MGG-stained. Bone marrow aspirate smear. Image size 250×250: 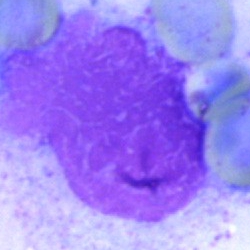 Morphology → artifact.